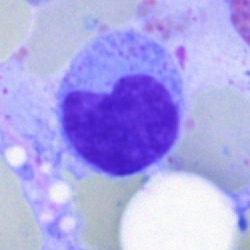 Bone marrow smear showing a lymphocyte.